Single-cell crop; brightfield microscopy, 40× oil immersion; bone marrow smear — 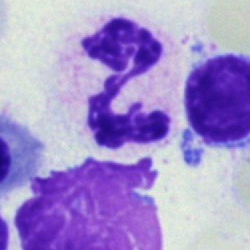

Cell = segmented neutrophil.